Image size 250×250; bone marrow aspirate smear:
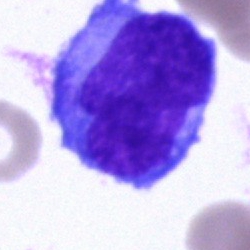 Showing a blast cell.